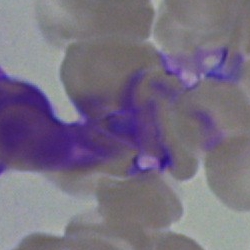
Showing an artefact.